Bone marrow aspirate smear — 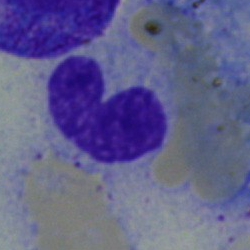

Q: What is the morphological classification of this cell?
A: This is a neutrophil (band).